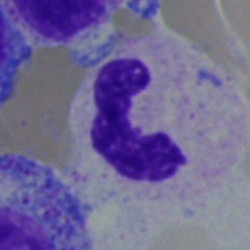

A neutrophil (segmented).